Bone marrow smear. 40× objective, oil immersion — 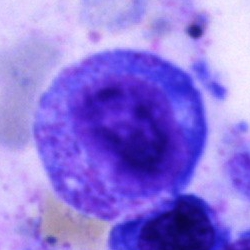 Morphology consistent with a promyelocyte.